Bone marrow smear:
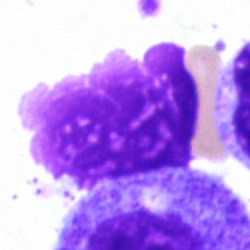This is an artifact.